Bone marrow smear; 250×250
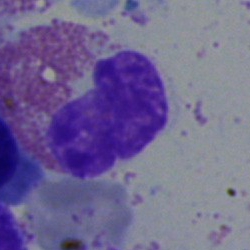 Q: What cell is this?
A: An eosinophilic granulocyte.